250×250 · bone marrow smear.
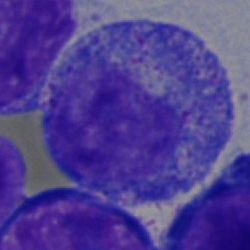
Q: What is the morphological classification of this cell?
A: Promyelocyte.